Bone marrow smear: 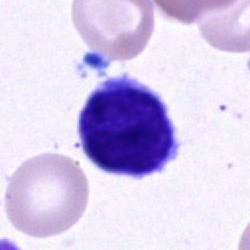 The cell shown is a lymphocyte.